Bone marrow aspirate smear: 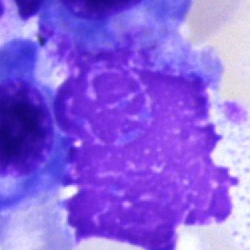Specimen: bone marrow smear.
Morphological class: artifact.